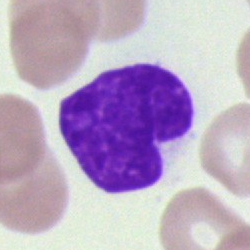
Morphology — artefact.